Bone marrow smear. MGG-stained. Brightfield microscopy, 40× oil immersion:
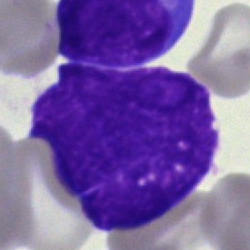
The cell is artefact.